Bone marrow aspirate smear. May-Grünwald-Giemsa/Pappenheim stain: 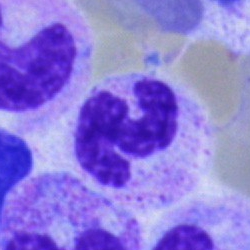
Polymorphonuclear neutrophil.